Brightfield, 40× oil-immersion objective. Bone marrow smear. Image size 250×250: 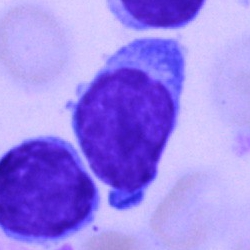
Cell — lymphocyte.